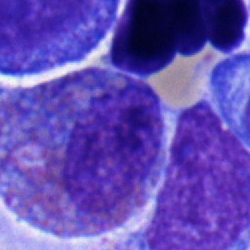Single-cell crop from a bone marrow smear: eosinophilic granulocyte.